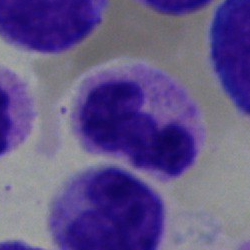

The cell is neutrophil (segmented).